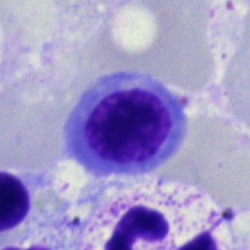

The cell shown is an erythroblast.